Bone marrow aspirate smear · field centered on one cell.
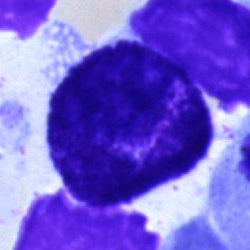Morphological class — other cell.